MGG-stained. Bone marrow smear.
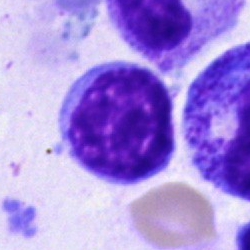Morphological class: lymphocyte.